Bone marrow smear; single-cell crop: 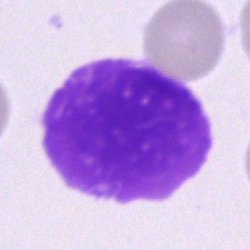 {"cell_type": "artefact"}